Bone marrow smear · 40× objective, oil immersion · May-Grünwald-Giemsa/Pappenheim stain
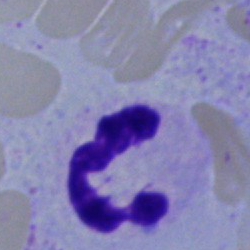
Morphology consistent with a segmented neutrophil.